Bone marrow aspirate smear. Image size 250×250 — 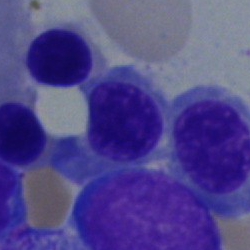

Specimen: bone marrow smear.
Classification: nucleated red cell.